Pappenheim-stained · bone marrow aspirate smear.
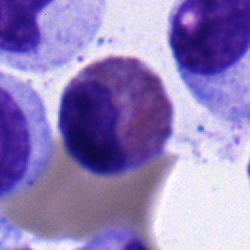This is an eosinophil.